Bone marrow smear: 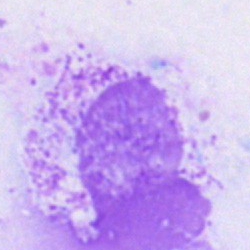Q: What is shown here?
A: It is an artefact.